Bone marrow aspirate smear — 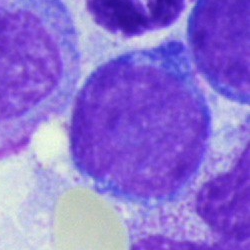 Showing a blast.